40× oil immersion · bone marrow smear:
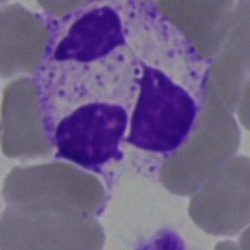

{"cell_type": "polymorphonuclear neutrophil"}